Bone marrow smear · 250 by 250 pixels · brightfield microscopy, 40× oil immersion.
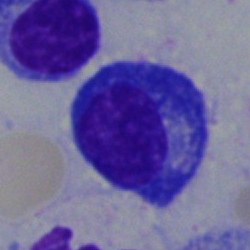 Cell type — plasmacyte.